Bone marrow aspirate smear: 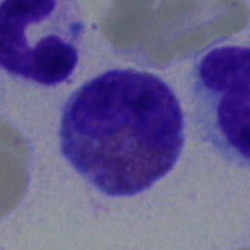 Impression — eosinophilic granulocyte.